Bone marrow aspirate smear.
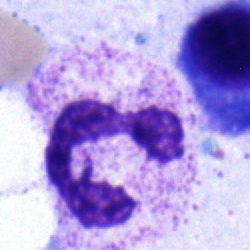
The classification is lymphocyte.